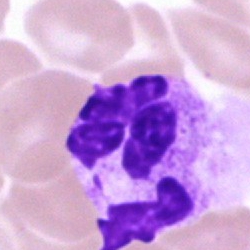
Specimen: bone marrow aspirate smear.
Classification: segmented neutrophil.
Lineage: myeloid.